Image size 250×250; bone marrow smear:
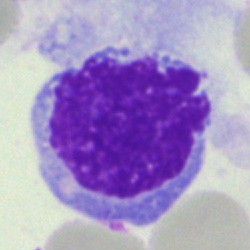
Specimen: bone marrow aspirate smear.
Classification: artifact.